250×250 px · bone marrow smear · field centered on one cell.
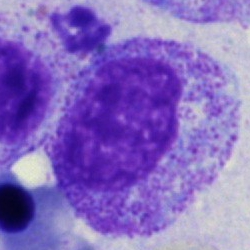

Morphology — myelocyte.